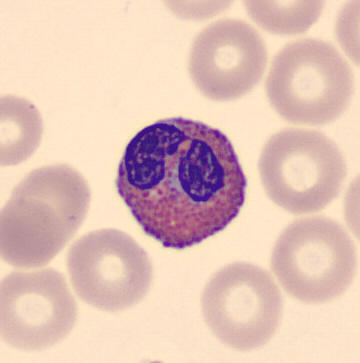 Specimen: peripheral blood smear.
Morphological class: eosinophil.
Lineage: myeloid.